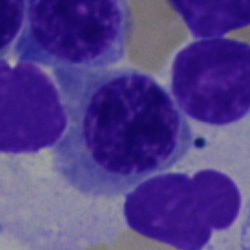 This is a nucleated red blood cell.